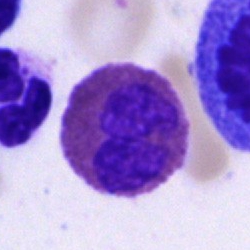 Cell: eosinophil.